Pappenheim-stained. Bone marrow aspirate smear. 250×250.
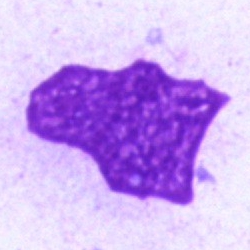

The cell type is artefact.